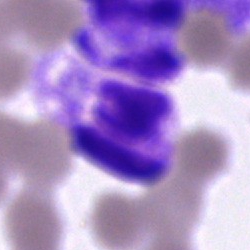Cell = artifact.